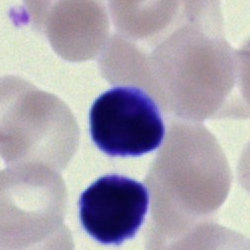

A lymphocyte.